Bone marrow smear.
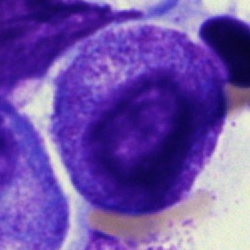 Cell at the center identified as a myelocyte.